Bone marrow aspirate smear.
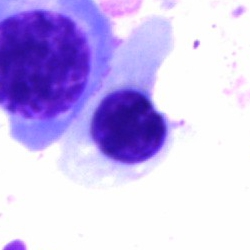
{"cell_type": "normoblast"}